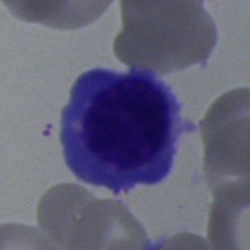Specimen: bone marrow aspirate smear.
Morphological class: erythroblast.
Lineage: erythroid.